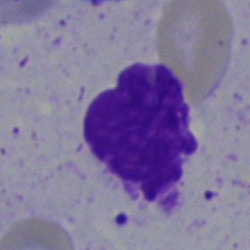Specimen: bone marrow smear.
Classification: artifact.